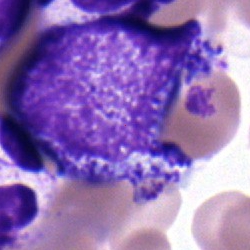

Bone marrow aspirate smear, cell at the center — myelocyte.